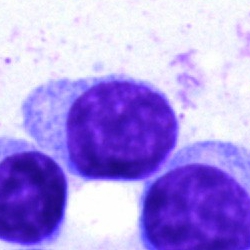 Specimen: bone marrow smear.
Cell type: lymphocyte.